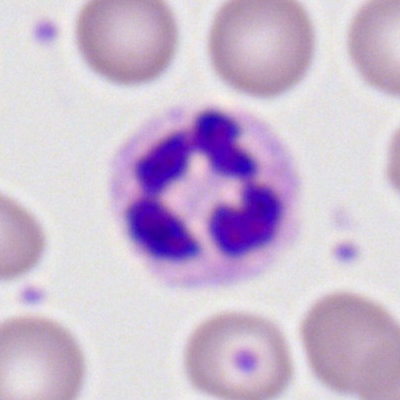
{"cell_type": "segmented neutrophil", "lineage": "myeloid"}